Peripheral blood smear; single-cell crop
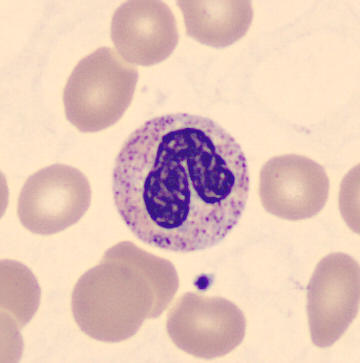Neutrophil (band).